Peripheral blood film; field centered on one cell; 100× oil immersion — 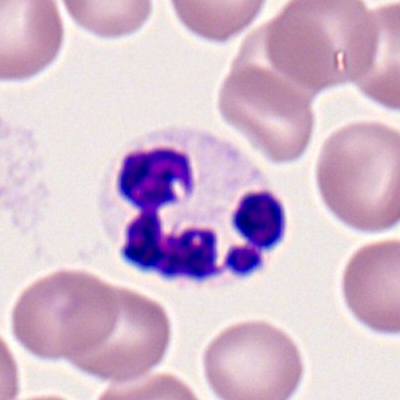 Impression → polymorphonuclear neutrophil.